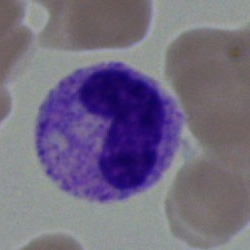
A stab cell.